Pappenheim-stained · bone marrow aspirate smear
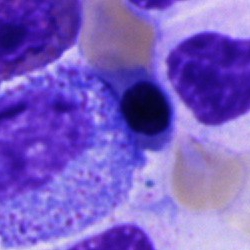

The cell is unidentifiable cell.